Peripheral blood smear:
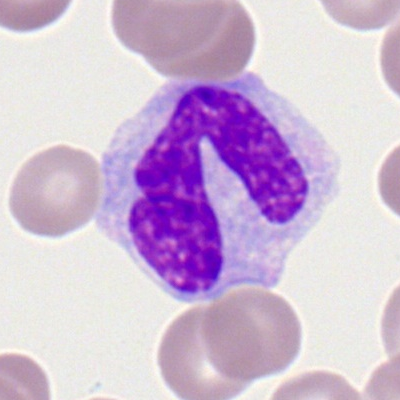
{"cell_type": "monocyte", "lineage": "myeloid"}